Peripheral blood smear; 100× oil immersion: 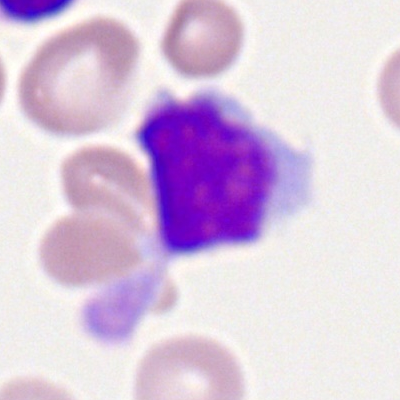 {"cell_type": "typical lymphocyte", "lineage": "lymphoid"}